Bone marrow smear · May-Grünwald-Giemsa stain — 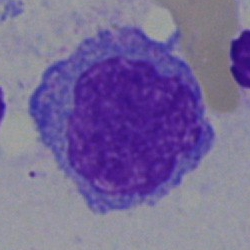Morphological class — monocyte.